Bone marrow aspirate smear — 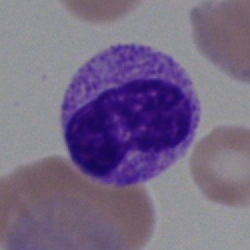
Cell at the center identified as a band neutrophil.